May-Grünwald-Giemsa/Pappenheim stain; field centered on one cell; bone marrow smear
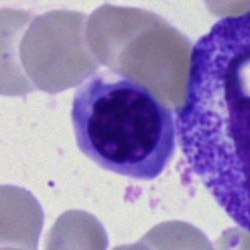
Morphology consistent with a nucleated red blood cell.